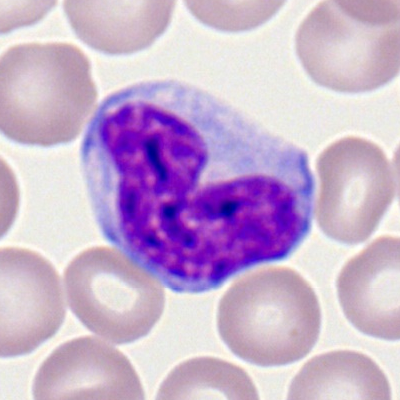
A monocyte.